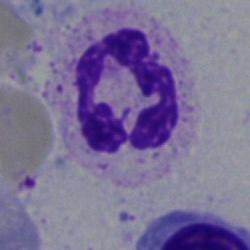
Specimen: bone marrow aspirate smear.
Cell type: neutrophil (segmented).
Lineage: myeloid.